Bone marrow aspirate smear: 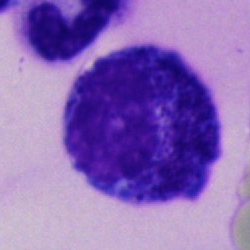
This is a progranulocyte.